Peripheral blood film; 100× objective, oil immersion
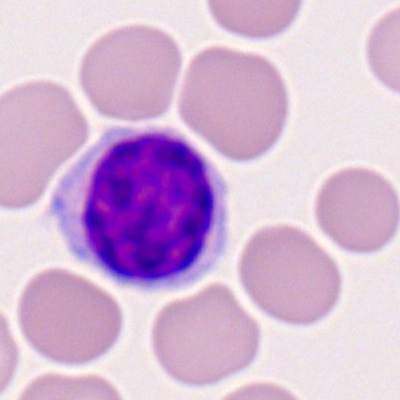
Q: What cell is this?
A: A typical lymphocyte.